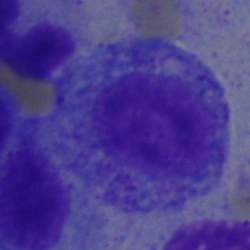Specimen: bone marrow aspirate smear.
Classification: myelocyte.